Bone marrow smear. 40× objective, oil immersion. Single-cell crop
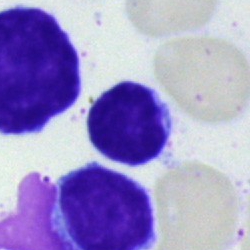
Cell at the center identified as a lymphocyte.